Bone marrow aspirate smear
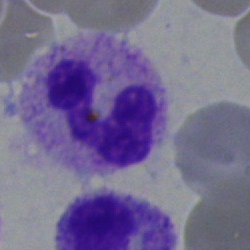

Specimen: bone marrow smear.
Morphological class: polymorphonuclear neutrophil.